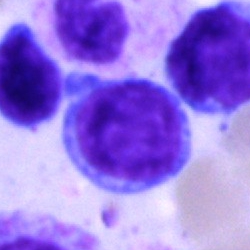
Q: What is the morphological classification of this cell?
A: Lymphocyte.